Bone marrow smear
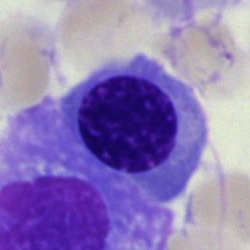 Morphology — erythroblast.